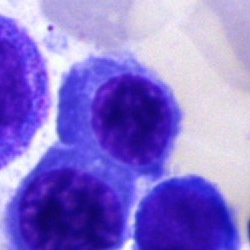 Cell type — normoblast.